Bone marrow smear · image size 250×250 — 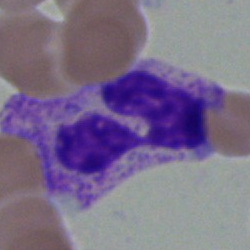 A polymorphonuclear neutrophil.